Bone marrow aspirate smear; image size 250×250 — 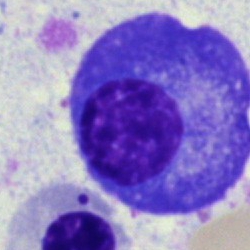This is a plasmacyte.